Bone marrow smear. Field centered on one cell:
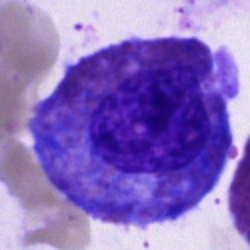
Morphological class: eosinophil.